Bone marrow smear — 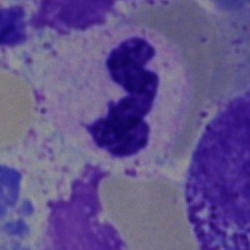Cell at the center identified as a neutrophil (segmented).